Bone marrow aspirate smear: 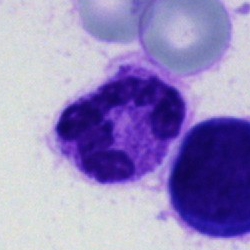

Impression → polymorphonuclear neutrophil.